Bone marrow smear:
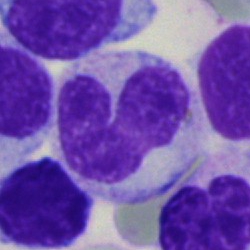
The cell shown is a monocyte.